Bone marrow aspirate smear:
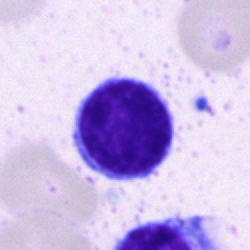
This is a lymphocyte.